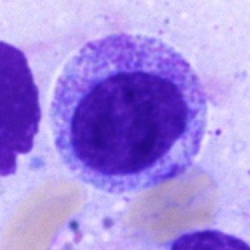

Q: What type of cell is this?
A: This is a myelocyte.